Brightfield, 100× oil-immersion objective · peripheral blood film.
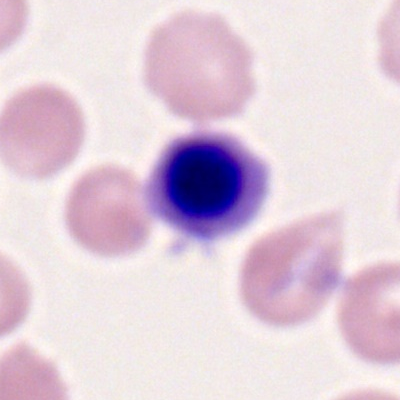Q: Which cell type is shown here?
A: A nucleated red cell.